Bone marrow smear — 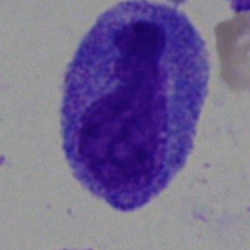
Q: What is shown here?
A: An unidentifiable cell.